Bone marrow aspirate smear
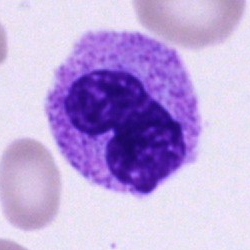{"cell_type": "neutrophil (band)", "lineage": "myeloid"}